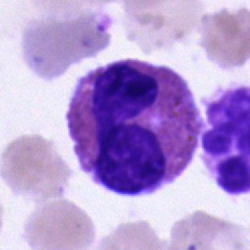Bone marrow smear showing an eosinophilic granulocyte.